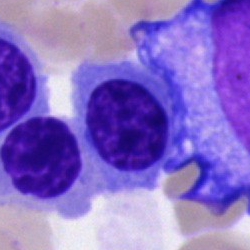
Morphological class — nucleated red blood cell.